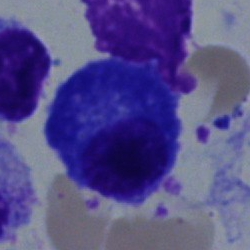Bone marrow aspirate smear, cell at the center — plasmacyte.